Bone marrow aspirate smear — 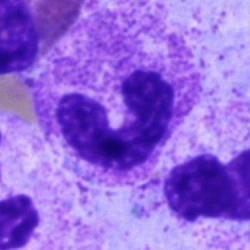
Cell = neutrophil (segmented).